Bone marrow smear; single-cell crop.
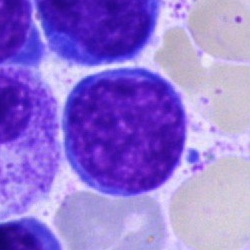Q: What is shown here?
A: This is a lymphocyte.